Bone marrow smear — 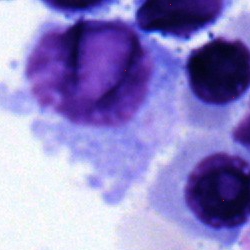Morphology consistent with a plasmacyte.